Bone marrow aspirate smear. Pappenheim-stained. Brightfield, 40× oil-immersion objective:
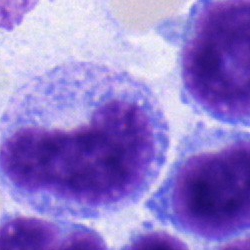 Q: Identify the cell.
A: Lymphocyte.